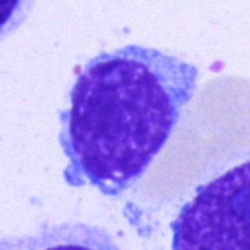{"cell_type": "lymphocyte", "lineage": "lymphoid"}